Bone marrow aspirate smear. Image size 250×250. MGG-stained — 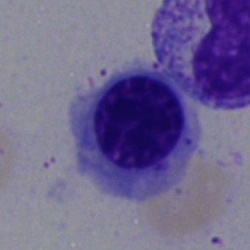
Q: Which cell type is shown here?
A: This is a nucleated red cell.